Bone marrow aspirate smear; image size 250×250 — 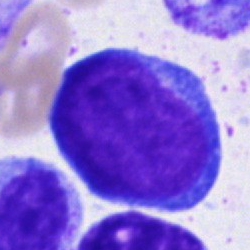
Morphology consistent with a proerythroblast.